Peripheral blood smear
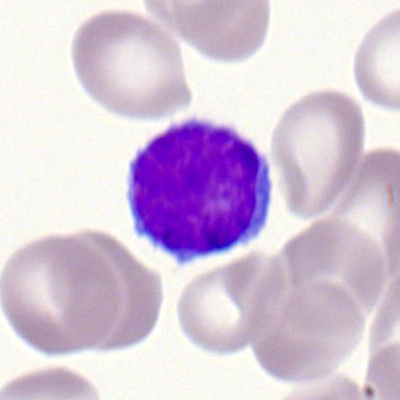

Morphology consistent with a lymphocyte.